Bone marrow aspirate smear — 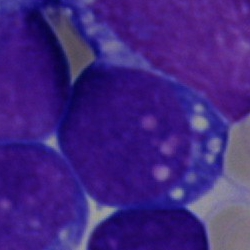Specimen: bone marrow aspirate smear.
Classification: blast.